Peripheral blood film:
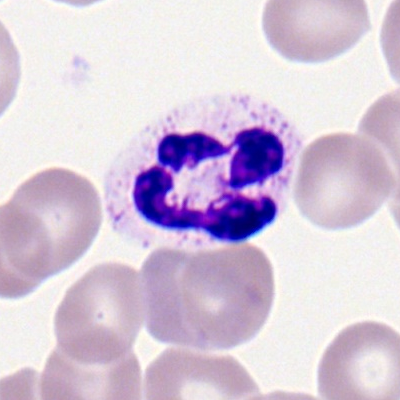
Cell = segmented neutrophil.